Bone marrow smear: 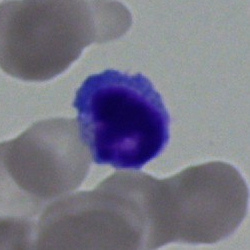Lymphocyte.